Field centered on one cell. 250×250. Bone marrow smear.
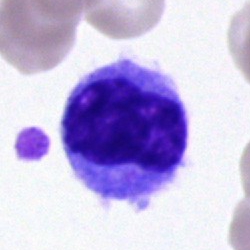Q: What cell is this?
A: A lymphocyte.